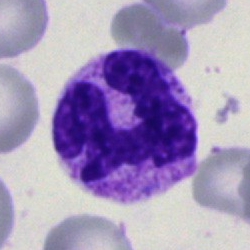 Bone marrow smear showing a polymorphonuclear neutrophil.